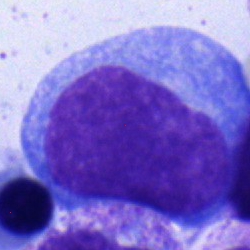
Cell type: blast.